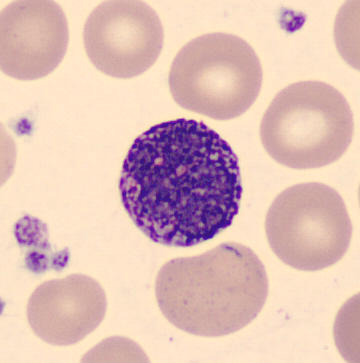Image: 360×363.

Specimen: peripheral blood smear.
Classification: basophilic granulocyte.
Lineage: myeloid.